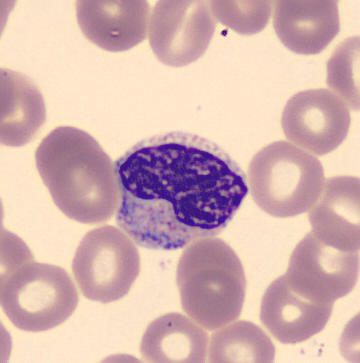Cell type — metamyelocyte. Preparation: Peripheral blood smear. Single-cell crop.